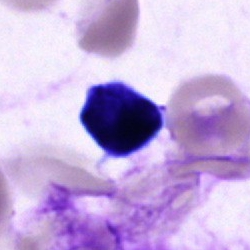Cell type: unidentifiable cell.